Brightfield, 40× oil-immersion objective; bone marrow aspirate smear; MGG-stained: 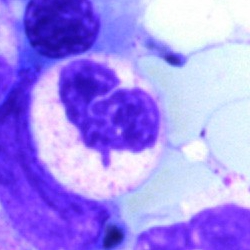Morphological class = stab cell.